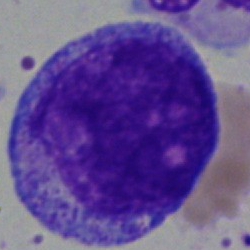 Single-cell crop from a bone marrow smear: promyelocyte.